Bone marrow smear.
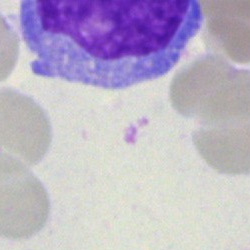 Morphology — artifact.